Bone marrow smear.
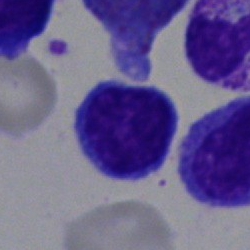

Showing a lymphocyte.